Bone marrow smear; 40× oil immersion — 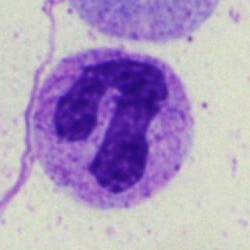
Specimen: bone marrow aspirate smear.
Morphological class: polymorphonuclear neutrophil.